Bone marrow aspirate smear.
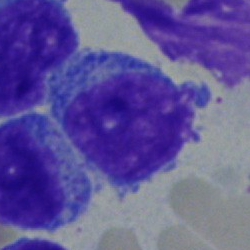
Cell at the center identified as a lymphocyte.